Bone marrow smear — 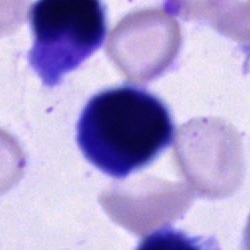

Classification — unidentifiable cell.